Field centered on one cell. Bone marrow smear: 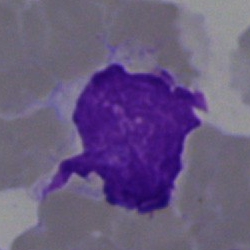
Q: What is shown here?
A: An artefact.